Bone marrow aspirate smear.
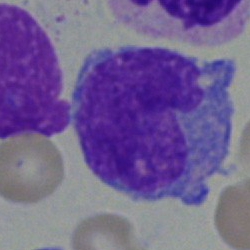
Q: Identify the cell.
A: Monocyte.